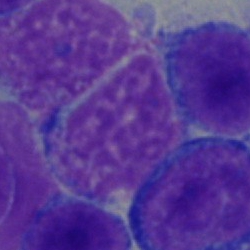

Specimen: bone marrow aspirate smear.
Morphological class: lymphocyte.